Image size 250×250; bone marrow smear — 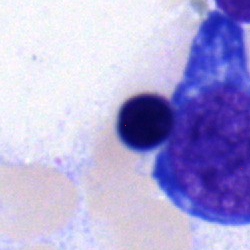 Showing a nucleated red cell.